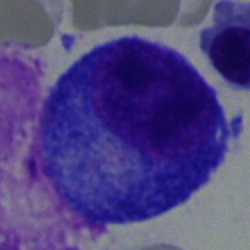
Cell = progranulocyte.